May-Grünwald-Giemsa/Pappenheim stain. Bone marrow aspirate smear — 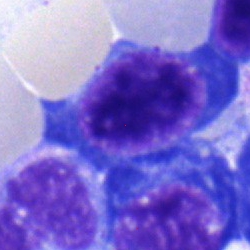
{"cell_type": "pronormoblast", "lineage": "erythroid"}